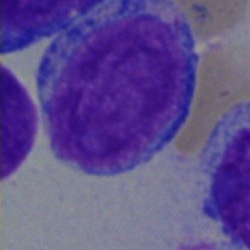

Morphological class: blast.